250×250. Pappenheim-stained. Bone marrow aspirate smear:
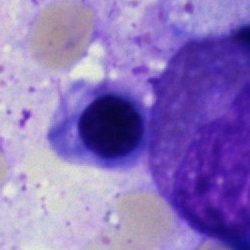 Impression → normoblast.